Bone marrow aspirate smear
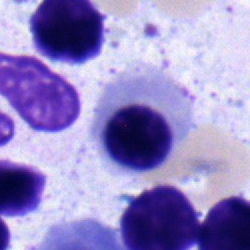 Cell: nucleated red cell.